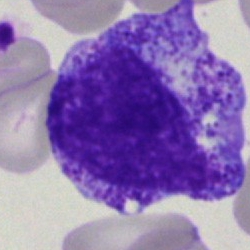 Morphological class: progranulocyte.